Bone marrow smear:
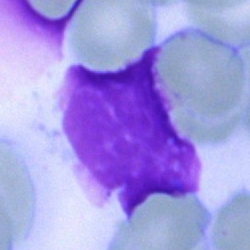The classification is artifact.